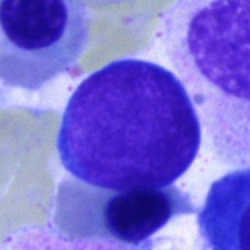Cell at the center identified as a lymphocyte.